40× objective, oil immersion; single-cell crop; bone marrow smear.
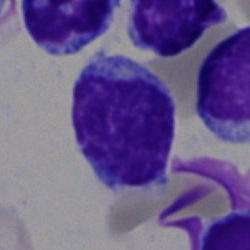

The cell shown is a lymphocyte.